Bone marrow smear · May-Grünwald-Giemsa stain.
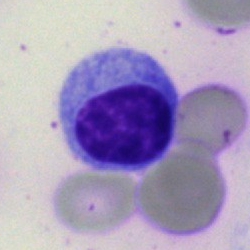 The cell is lymphocyte.